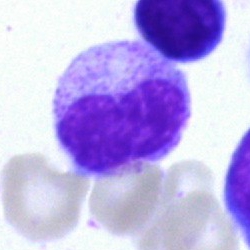

Q: What is shown here?
A: A band neutrophil.